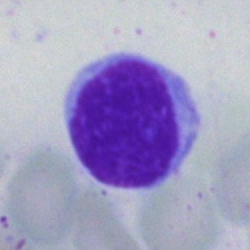

The cell type is lymphocyte.